Peripheral blood smear.
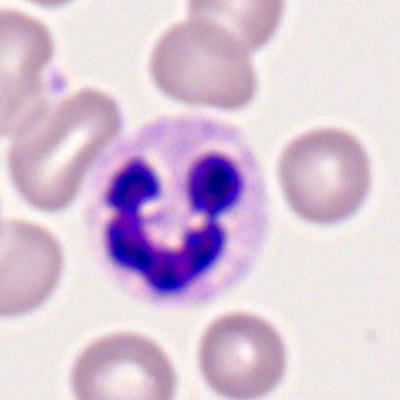Morphology — segmented neutrophil.